Bone marrow smear.
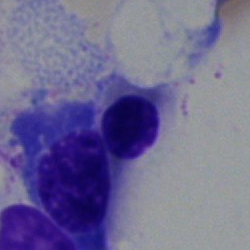
Q: Which cell type is shown here?
A: A normoblast.